Bone marrow smear — 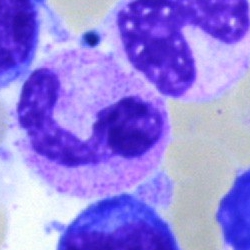
Impression → neutrophil (segmented).